Peripheral blood smear. CellaVision DM96 digital cell image — 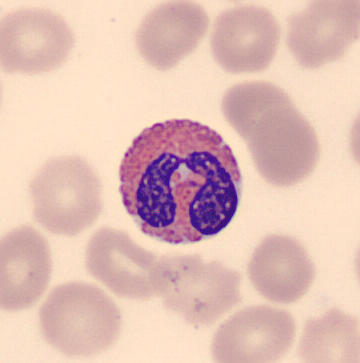Specimen: peripheral blood film.
Cell type: eosinophilic granulocyte.
Lineage: myeloid.